Peripheral blood smear · 100× oil immersion: 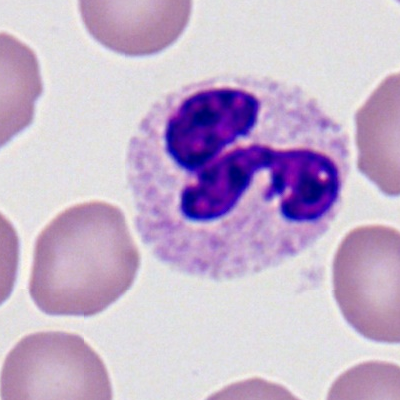
Neutrophil (segmented).